Bone marrow aspirate smear · single-cell crop:
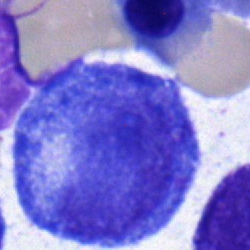
Morphology — progranulocyte.